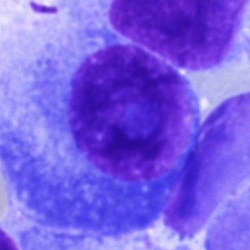Cell type — plasmacyte.